Bone marrow smear
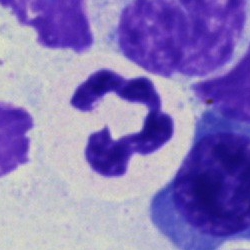

Cell type — polymorphonuclear neutrophil.